Cell of interest centered in the field. Bone marrow aspirate smear.
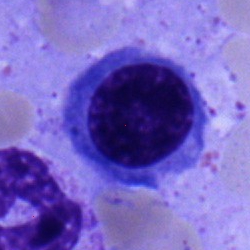
A nucleated red cell.